Peripheral blood smear.
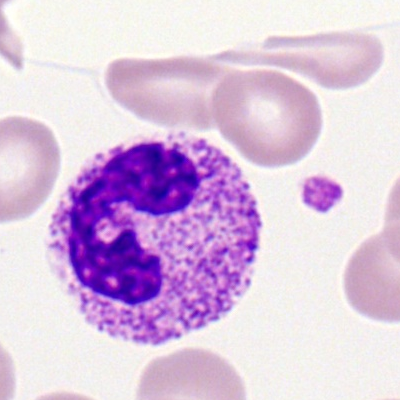 Polymorphonuclear neutrophil.